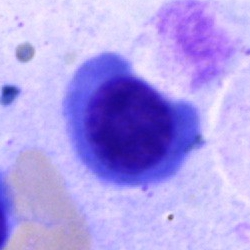

{"cell_type": "erythroblast"}